Bone marrow aspirate smear. Pappenheim-stained: 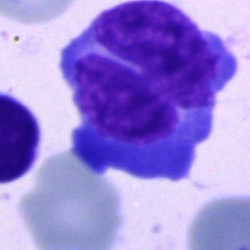
Classification — blast cell.